Bone marrow aspirate smear:
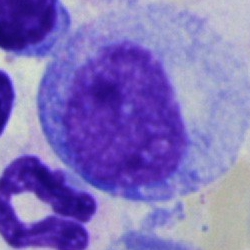 Cell type — promyelocyte.